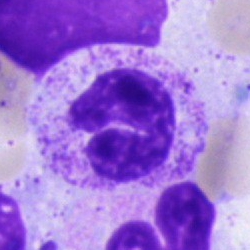
Morphological class: polymorphonuclear neutrophil.